Bone marrow smear; May-Grünwald-Giemsa/Pappenheim stain:
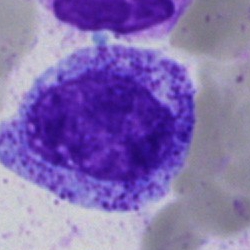
Q: Identify the cell.
A: This is a myelocyte.